Bone marrow smear
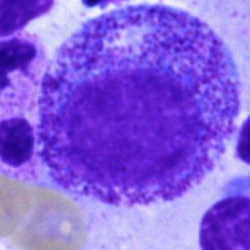Q: What is shown here?
A: It is a progranulocyte.